250×250 px. MGG-stained. Bone marrow smear: 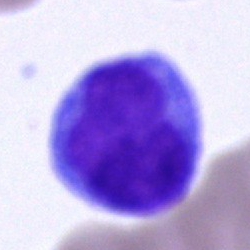Specimen: bone marrow aspirate smear.
Morphological class: blast cell.